Bone marrow smear:
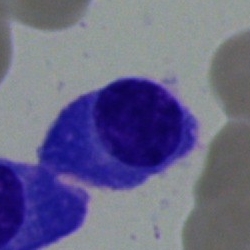
Specimen: bone marrow aspirate smear.
Cell: plasma cell.